Single-cell crop · image size 250×250 · bone marrow aspirate smear:
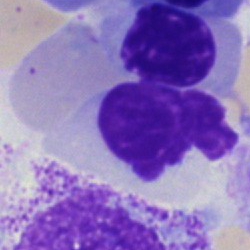
Impression — artifact.